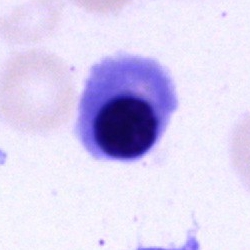
{"cell_type": "nucleated red blood cell"}